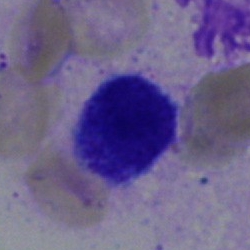
Specimen: bone marrow smear.
Classification: lymphocyte.